Peripheral blood smear. CellaVision DM96 digital cell image. 360×363: 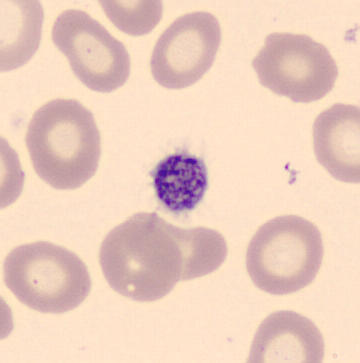 This is a platelet (thrombocyte).